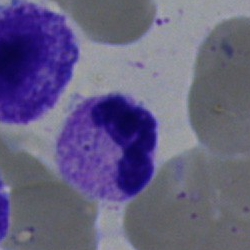
Q: Which cell type is shown here?
A: This is a segmented neutrophil.